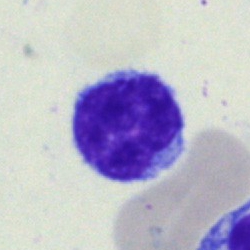

Cell type = lymphocyte.